Bone marrow aspirate smear — 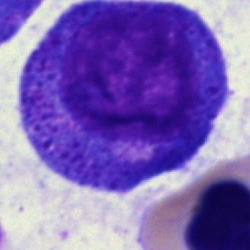A promyelocyte.